Bone marrow smear. Brightfield microscopy, 40× oil immersion: 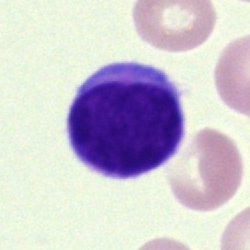 The cell is lymphocyte.